Cell of interest centered in the field · bone marrow aspirate smear · image size 250×250.
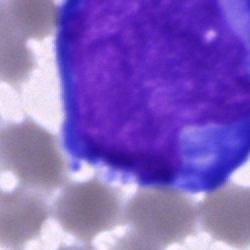
The classification is blast cell.